Peripheral blood film
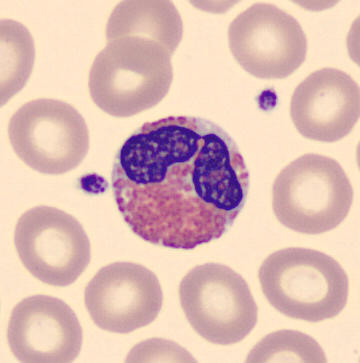

Eosinophil.